Bone marrow smear. 40× objective, oil immersion:
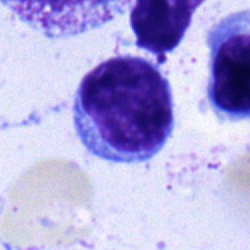This is a lymphocyte.